Bone marrow smear — 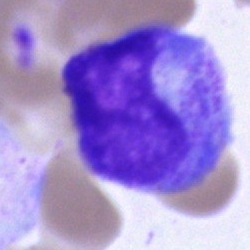

The classification is promyelocyte.